Bone marrow smear.
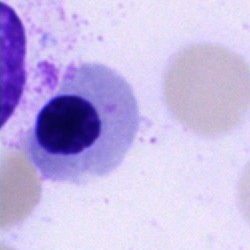

A normoblast.